Peripheral blood smear.
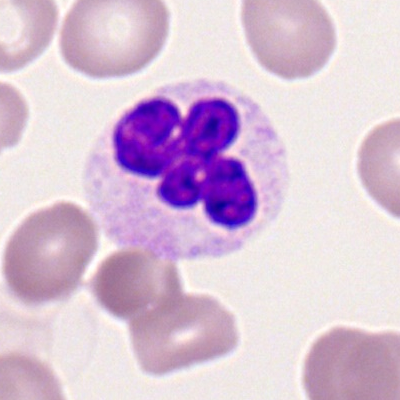 The cell shown is a neutrophil (segmented).